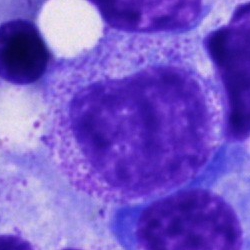Specimen: bone marrow smear.
Cell type: progranulocyte.